Bone marrow aspirate smear:
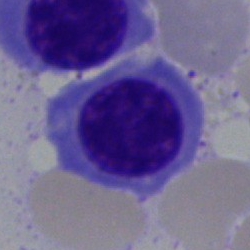

Impression → nucleated red cell.